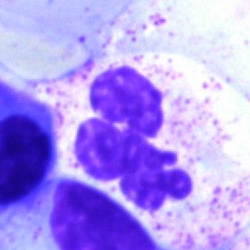
The morphological class is polymorphonuclear neutrophil.